Bone marrow smear: 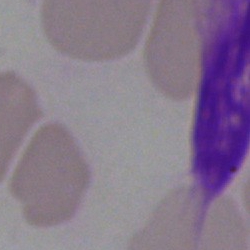 Artifact.